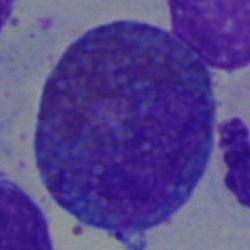

Morphological class — eosinophilic granulocyte.